Bone marrow aspirate smear
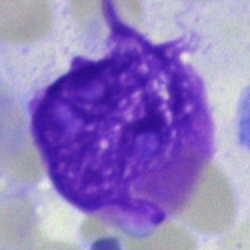
An artefact.